Bone marrow smear
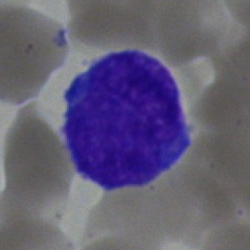Showing a blast.